250×250; bone marrow smear: 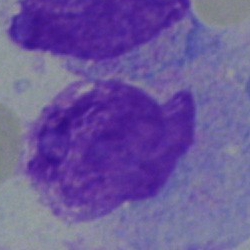

Q: What is shown here?
A: This is a blast.